Bone marrow aspirate smear; Pappenheim-stained: 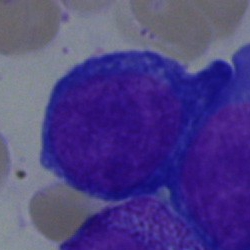The cell shown is a pronormoblast.